Bone marrow smear.
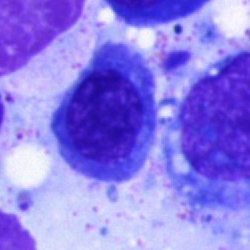Morphology consistent with a nucleated red cell.